Peripheral blood smear
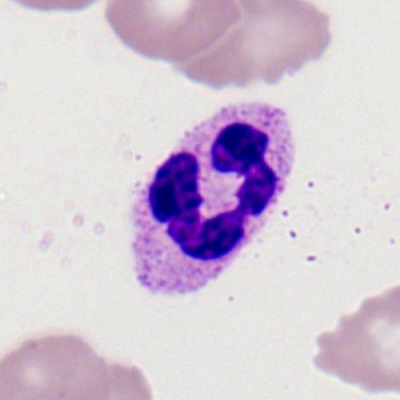 This is a neutrophil (segmented).